Bone marrow aspirate smear
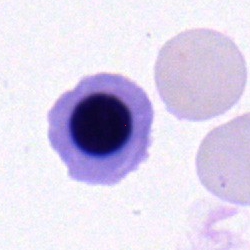

An erythroblast.